Romanowsky-stained. Peripheral blood smear: 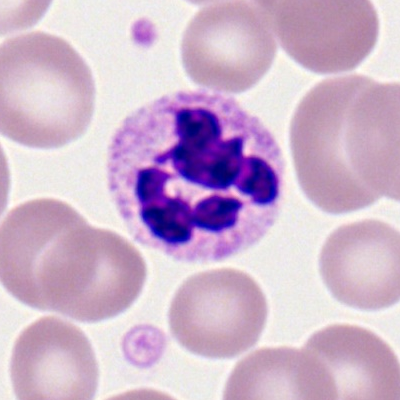Cell = neutrophil (segmented).